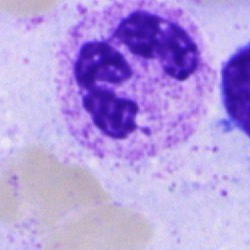
Morphology — polymorphonuclear neutrophil.